Bone marrow aspirate smear · brightfield microscopy, 40× oil immersion · May-Grünwald-Giemsa stain: 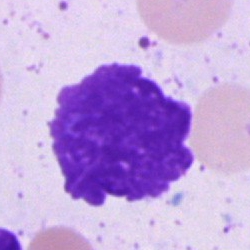Q: What is shown here?
A: Artefact.